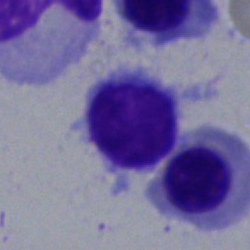Bone marrow smear showing a lymphocyte.